Bone marrow smear.
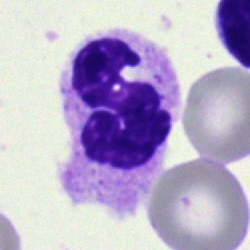A neutrophil (segmented).